Image size 250×250; bone marrow smear; 40× objective, oil immersion — 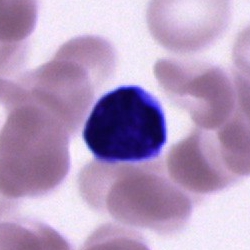Specimen: bone marrow aspirate smear.
Cell: lymphocyte.
Lineage: lymphoid.